Bone marrow smear — 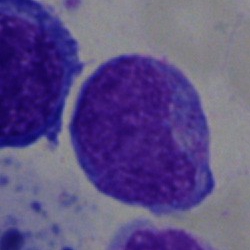
Q: Which cell type is shown here?
A: This is a blast cell.